Bone marrow smear.
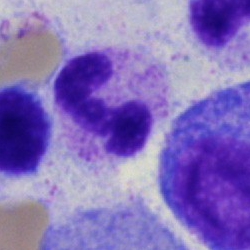

This is a neutrophil (segmented).